Bone marrow aspirate smear.
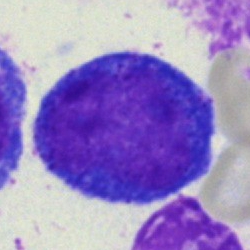Cell at the center identified as a blast.